Field centered on one cell; bone marrow aspirate smear; 40× objective, oil immersion
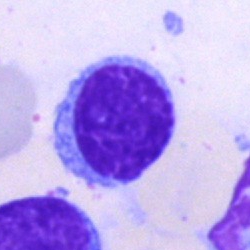 {"cell_type": "lymphocyte", "lineage": "lymphoid"}